Bone marrow smear · field centered on one cell.
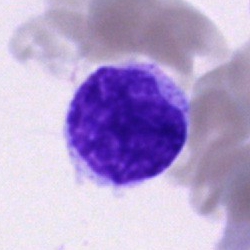
Showing an unidentifiable cell.